Bone marrow smear
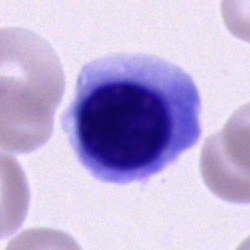

Morphology → erythroblast.